MGG-stained · bone marrow aspirate smear:
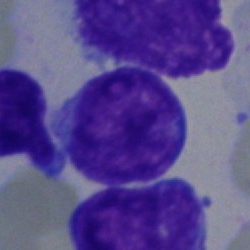
The cell shown is a blast.